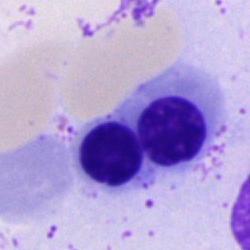Q: What is shown here?
A: A normoblast.